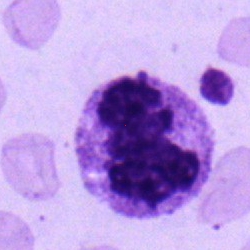 Q: What is shown here?
A: It is a neutrophil (segmented).